100× objective, oil immersion; image size 400×400; peripheral blood film:
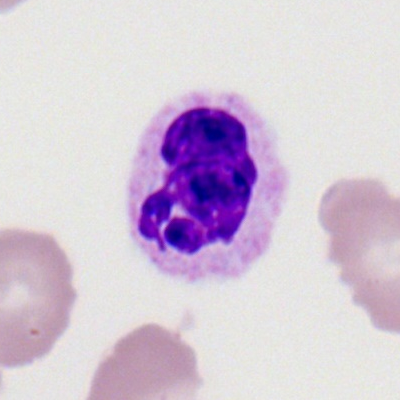
Morphology consistent with a polymorphonuclear neutrophil.